Peripheral blood film. Field centered on one cell: 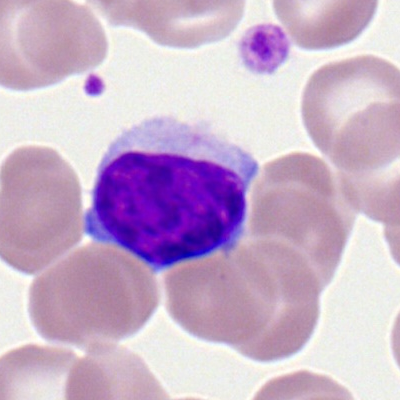

Specimen: peripheral blood smear.
Morphological class: typical lymphocyte.